Bone marrow aspirate smear: 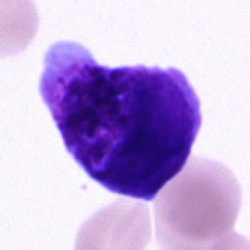 Cell type: blast cell.